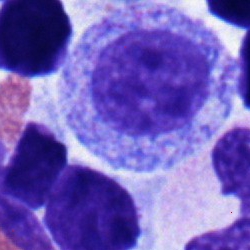 Q: What is the morphological classification of this cell?
A: It is a myelocyte.